Peripheral blood smear.
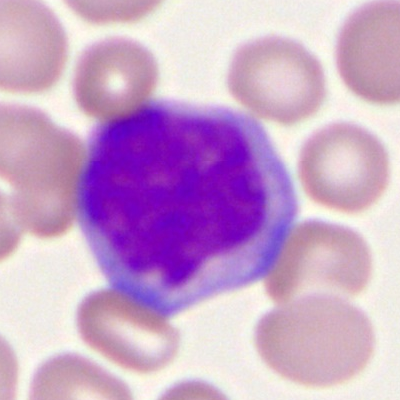Specimen: peripheral blood smear.
Cell type: myeloid blast.
Lineage: myeloid.